250×250 px · 40× oil immersion · bone marrow aspirate smear: 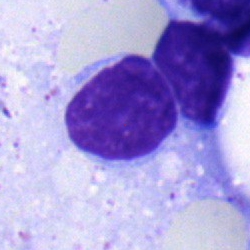Q: What type of cell is this?
A: This is a lymphocyte.